Cropped around one cell. Bone marrow smear
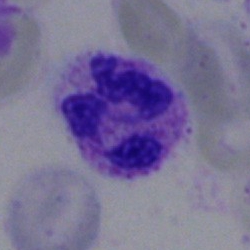 Impression → segmented neutrophil.